40× objective, oil immersion; bone marrow aspirate smear; May-Grünwald-Giemsa/Pappenheim stain.
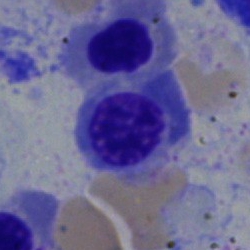
Specimen: bone marrow smear.
Classification: nucleated red blood cell.
Lineage: erythroid.